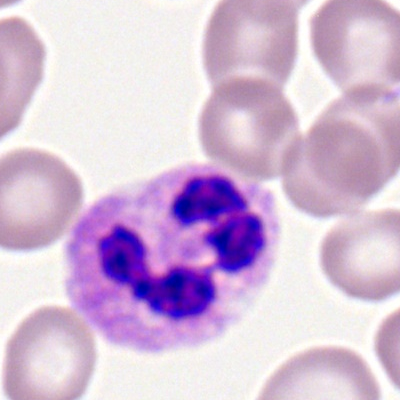 Morphology — neutrophil (segmented).